40× oil immersion. Bone marrow smear: 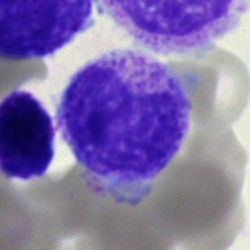The morphological class is band neutrophil.